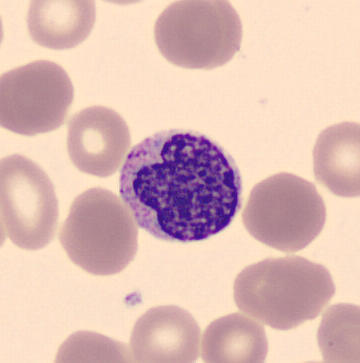Cell at the center identified as a metamyelocyte.

Acquisition: Peripheral blood smear · MGG stain.